Bone marrow aspirate smear; 40× oil immersion
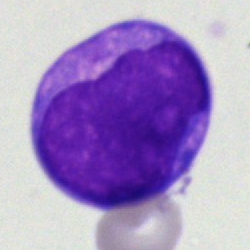

Impression → blast.